Bone marrow smear:
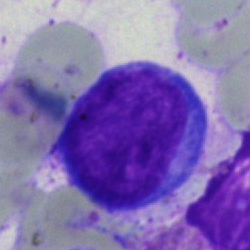
{"cell_type": "blast"}